Bone marrow smear.
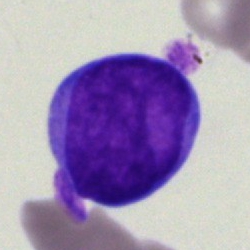Morphology — blast.